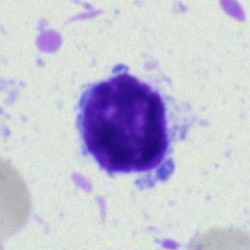
Cell = lymphocyte.